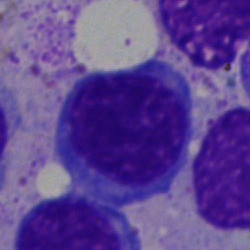 Classification: lymphocyte.